Bone marrow smear.
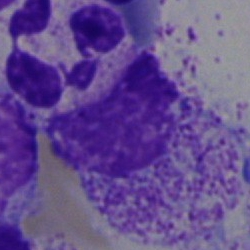

Cell type: myelocyte.